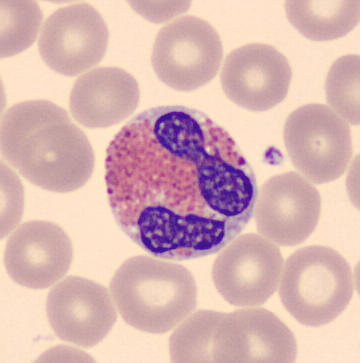Q: What is shown here?
A: Eosinophil.

Peripheral blood smear.